Bone marrow aspirate smear · 250×250 px · brightfield, 40× oil-immersion objective: 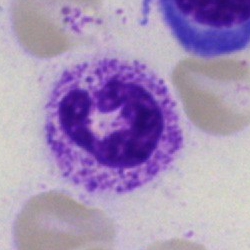
Cell: segmented neutrophil.